Bone marrow aspirate smear. Field centered on one cell
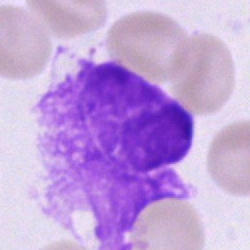

Morphology → artefact.